Brightfield microscopy, 40× oil immersion; bone marrow aspirate smear; May-Grünwald-Giemsa stain
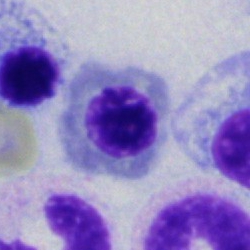
Classification = nucleated red blood cell.